Single-cell crop; bone marrow aspirate smear:
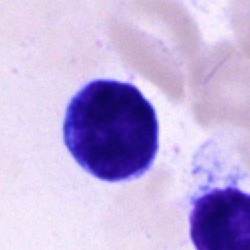

Q: What type of cell is this?
A: Unidentifiable cell.